Bone marrow smear: 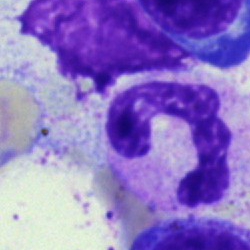 Impression — polymorphonuclear neutrophil.